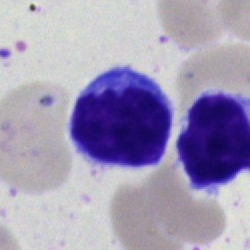 Specimen: bone marrow aspirate smear.
Cell type: lymphocyte.